250×250. Bone marrow smear: 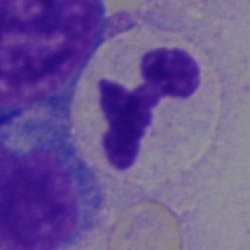 Q: What is shown here?
A: This is a segmented neutrophil.